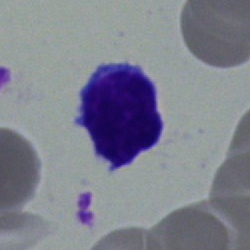This is a lymphocyte.